Bone marrow smear · image size 250×250 · brightfield microscopy, 40× oil immersion — 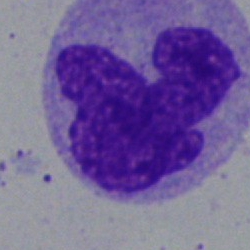Morphology — monocyte.